Peripheral blood smear · 100× oil immersion.
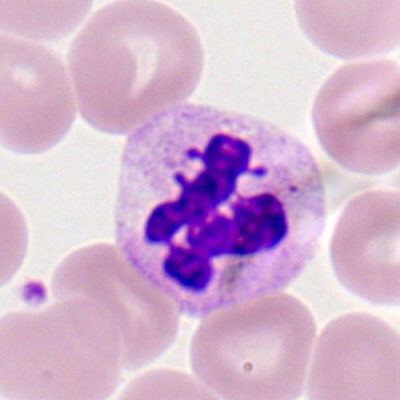

Specimen: peripheral blood smear.
Cell type: polymorphonuclear neutrophil.
Lineage: myeloid.